Bone marrow smear:
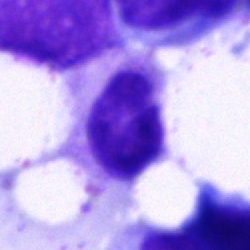Morphology — artifact.